Bone marrow aspirate smear: 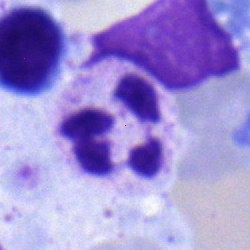Q: What type of cell is this?
A: A polymorphonuclear neutrophil.